Bone marrow smear. May-Grünwald-Giemsa stain. 40× objective, oil immersion
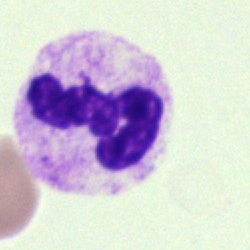Neutrophil (segmented).